Bone marrow aspirate smear
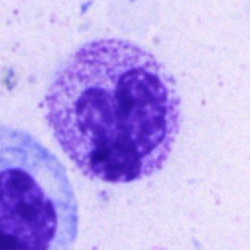Morphology — segmented neutrophil.